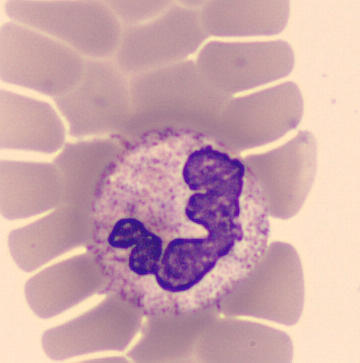Preparation: Peripheral blood film. The cell shown is a neutrophil (segmented).